Bone marrow aspirate smear · 250 by 250 pixels
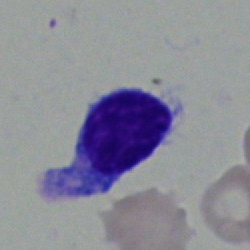The cell type is lymphocyte.